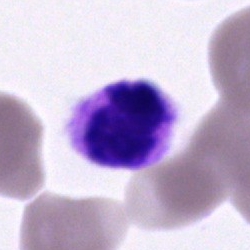Showing a segmented neutrophil.